Image size 400×400. Peripheral blood film: 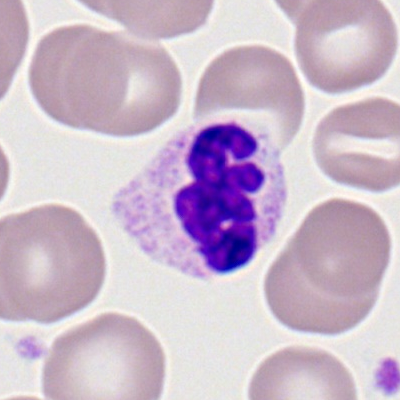
Polymorphonuclear neutrophil.